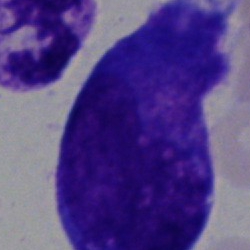 {"cell_type": "blast"}